Bone marrow smear:
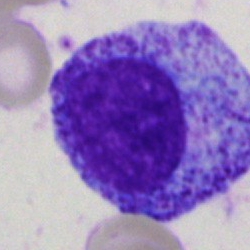

Impression → progranulocyte.